Cell of interest centered in the field. Bone marrow aspirate smear: 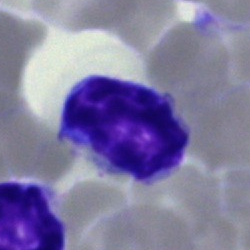Specimen: bone marrow smear.
Morphological class: lymphocyte.
Lineage: lymphoid.